Bone marrow aspirate smear
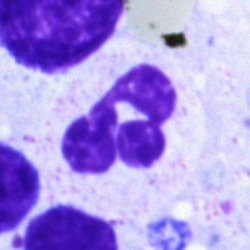
The cell shown is a segmented neutrophil.